Bone marrow aspirate smear:
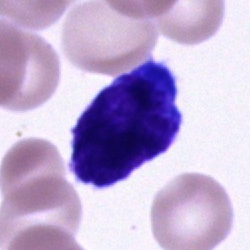
Morphology — unidentifiable cell.